Bone marrow aspirate smear: 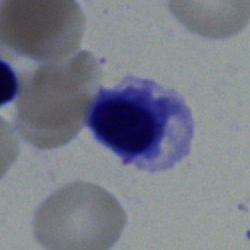

Impression — normoblast.